Bone marrow aspirate smear; image size 250×250; cell of interest centered in the field:
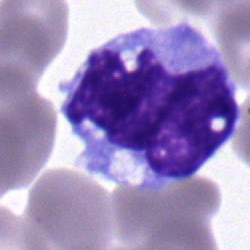
Morphology consistent with a monocyte.